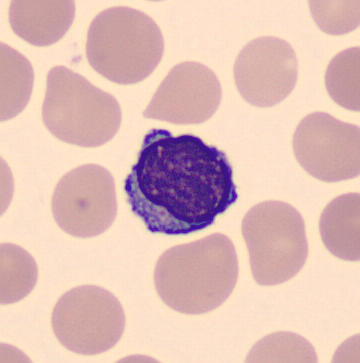Classification — lymphocyte. Peripheral blood smear; image size 360×363.